Bone marrow smear — 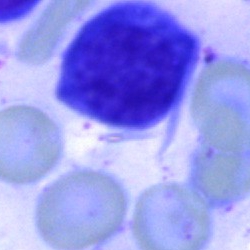

Showing an erythroblast.